Peripheral blood smear: 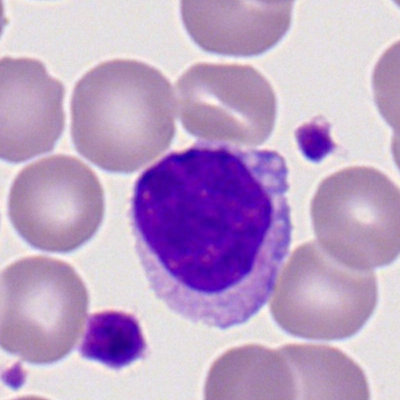

Q: Identify the cell.
A: Typical lymphocyte.